MGG-stained; cell of interest centered in the field; bone marrow aspirate smear — 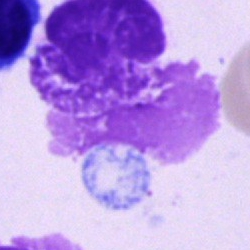
Cell at the center identified as an artifact.